Bone marrow aspirate smear. Brightfield, 40× oil-immersion objective — 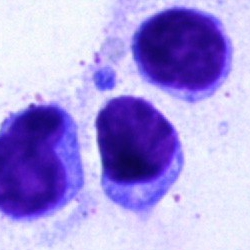Morphology → lymphocyte.